Brightfield, 40× oil-immersion objective; bone marrow smear; field centered on one cell:
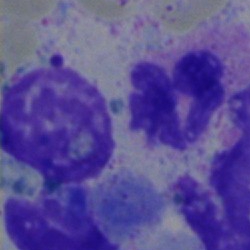A polymorphonuclear neutrophil.